Bone marrow aspirate smear: 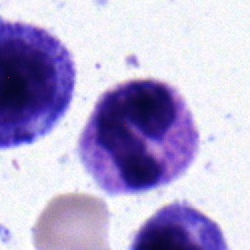 Impression → band-form neutrophil.